Bone marrow aspirate smear.
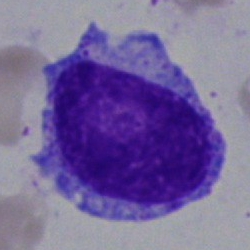Specimen: bone marrow smear.
Cell type: promyelocyte.